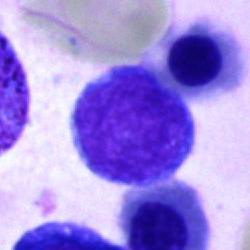
Cell: lymphocyte.